Bone marrow aspirate smear · 250×250 px: 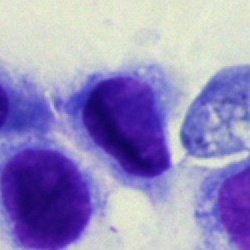
Morphology — unidentifiable cell.